Peripheral blood smear — 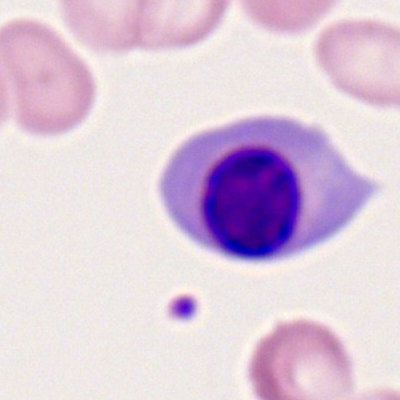 Morphology consistent with an erythroblast.